Bone marrow smear
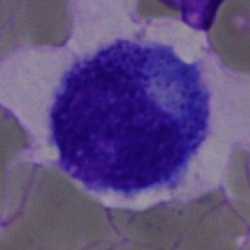
Specimen: bone marrow smear.
Cell: progranulocyte.
Lineage: myeloid.